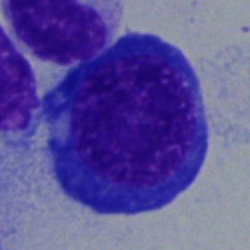Morphology — normoblast.